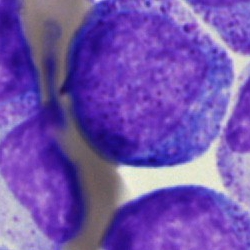
Showing a progranulocyte.